Cropped around one cell; bone marrow smear:
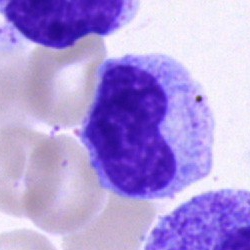Morphology consistent with a metamyelocyte.